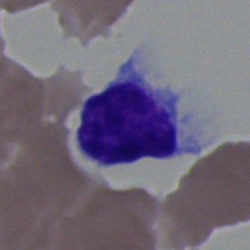
Morphological class — lymphocyte.